Bone marrow smear: 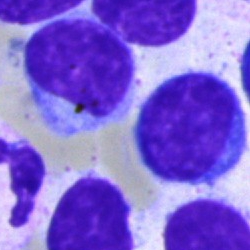Specimen: bone marrow smear.
Classification: lymphocyte.
Lineage: lymphoid.